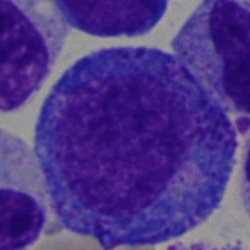Morphological class: promyelocyte.